Bone marrow aspirate smear.
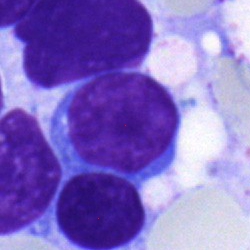
{"cell_type": "lymphocyte", "lineage": "lymphoid"}